Bone marrow aspirate smear
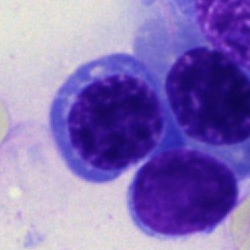

A normoblast.